Image size 250×250; bone marrow aspirate smear.
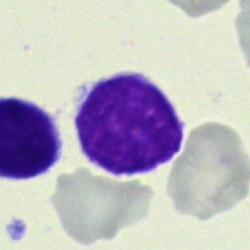Showing a lymphocyte.